Bone marrow aspirate smear:
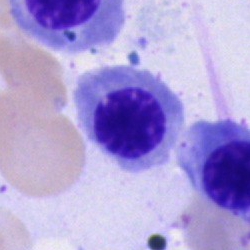Erythroblast.